Bone marrow aspirate smear: 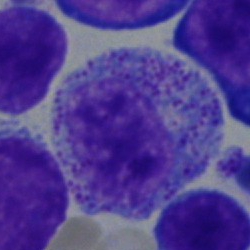 Specimen: bone marrow smear.
Cell type: myelocyte.